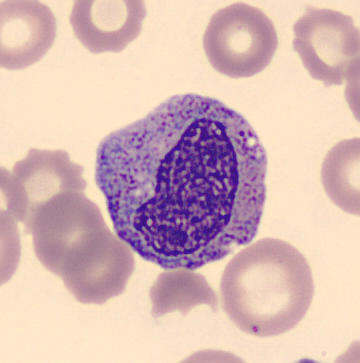

{"cell_type": "myelocyte", "lineage": "myeloid"}